Romanowsky-stained. Peripheral blood film. 100× oil immersion, 14.14 px/µm — 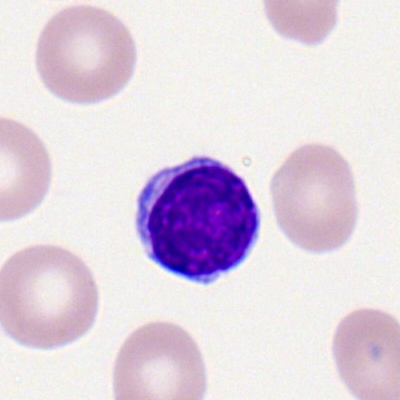Specimen: peripheral blood smear.
Cell type: lymphocyte.
Lineage: lymphoid.